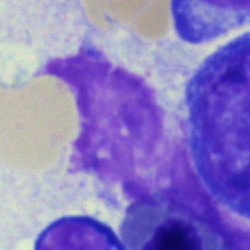

Cell type = artefact.